Bone marrow smear.
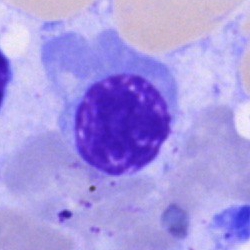 Specimen: bone marrow smear.
Morphological class: erythroblast.